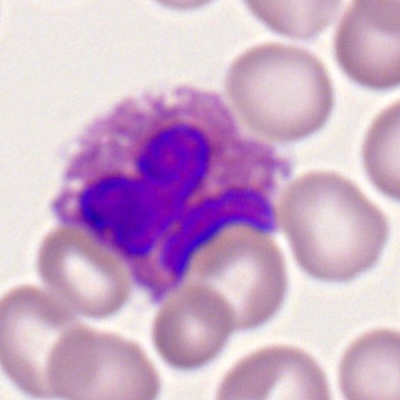Specimen: peripheral blood smear.
Morphological class: eosinophilic granulocyte.